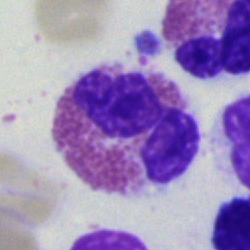Showing an eosinophilic granulocyte.